Bone marrow aspirate smear · MGG-stained — 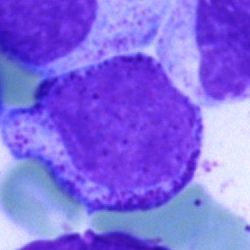Impression — myelocyte.